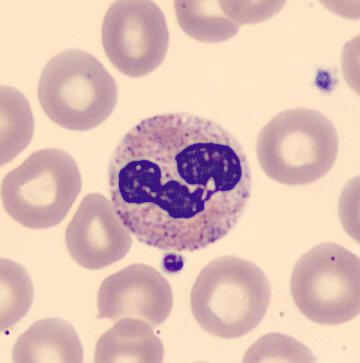 Cell type = segmented neutrophil.